Bone marrow smear.
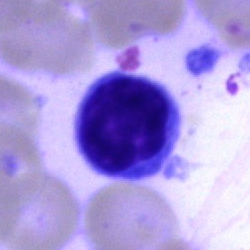

Specimen: bone marrow aspirate smear.
Classification: lymphocyte.
Lineage: lymphoid.